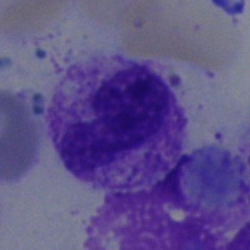
Classification — band neutrophil.